Bone marrow aspirate smear:
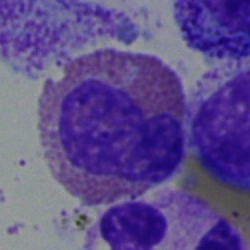Cell at the center identified as an eosinophil.